Bone marrow aspirate smear; single-cell crop
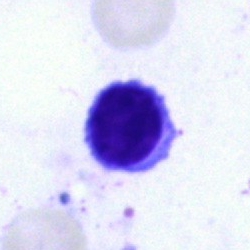 This is a lymphocyte.